Peripheral blood film
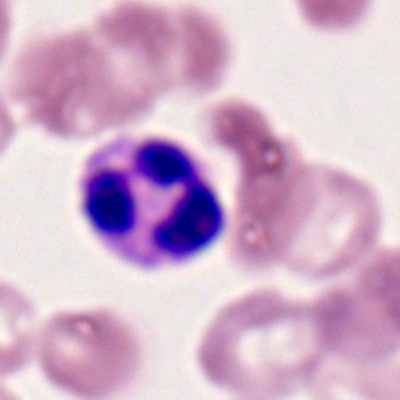The classification is segmented neutrophil.